Bone marrow aspirate smear:
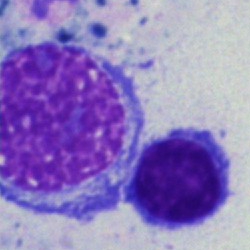
Showing a lymphocyte.